Bone marrow smear:
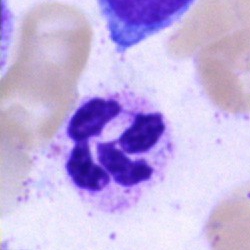
Impression — neutrophil (segmented).